Bone marrow aspirate smear. Pappenheim-stained — 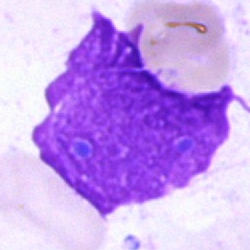 Cell at the center identified as an artefact.